Cropped around one cell. Peripheral blood smear — 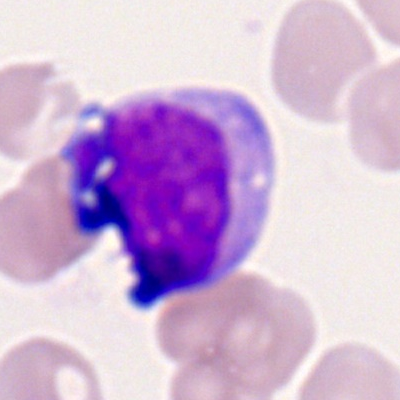 Morphological class = myeloblast.